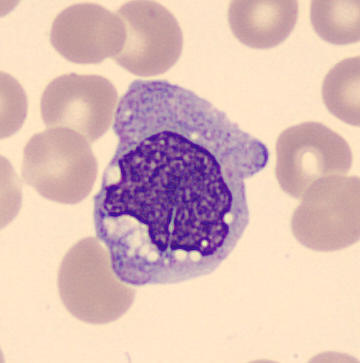 Q: What is the morphological classification of this cell?
A: This is a monocyte.
360 by 363 pixels; peripheral blood film; MGG-stained.